Bone marrow smear:
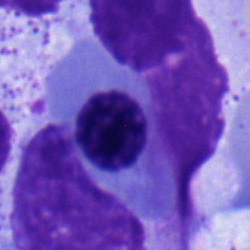 Impression → normoblast.